Bone marrow smear. May-Grünwald-Giemsa/Pappenheim stain — 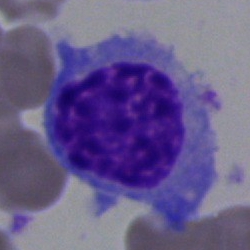

The cell is hairy cell.